Brightfield, 40× oil-immersion objective; cell of interest centered in the field; bone marrow smear:
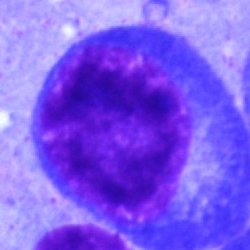 Q: Which cell type is shown here?
A: This is a plasmacyte.